Bone marrow aspirate smear: 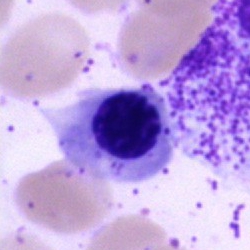
A nucleated red cell.